Bone marrow aspirate smear · May-Grünwald-Giemsa/Pappenheim stain: 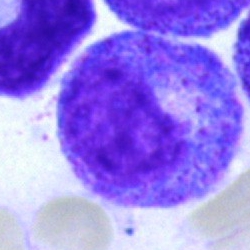
Q: Identify the cell.
A: A progranulocyte.